Bone marrow smear — 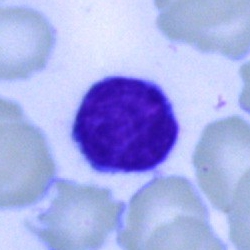

Specimen: bone marrow aspirate smear.
Cell: lymphocyte.
Lineage: lymphoid.